Bone marrow aspirate smear: 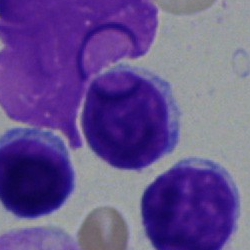Specimen: bone marrow smear.
Cell type: lymphocyte.